Bone marrow smear — 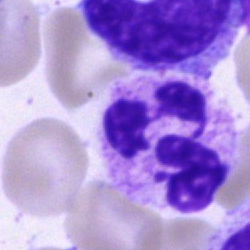 Polymorphonuclear neutrophil.